Bone marrow smear: 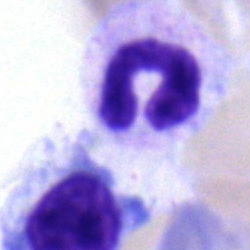 The cell shown is a band neutrophil.